Bone marrow smear. 250×250 px. 40× objective, oil immersion — 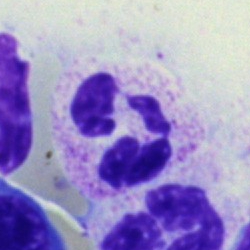 A neutrophil (segmented).